MGG-stained · bone marrow smear — 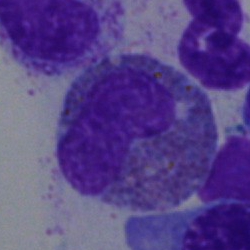 Cell at the center identified as an eosinophilic granulocyte.